Bone marrow aspirate smear — 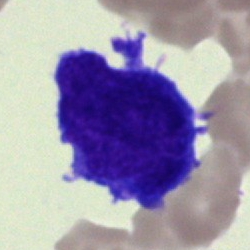
Morphology — blast.